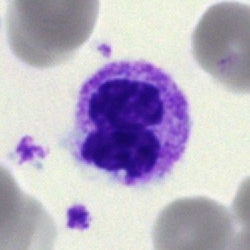Specimen: bone marrow smear.
Morphological class: polymorphonuclear neutrophil.